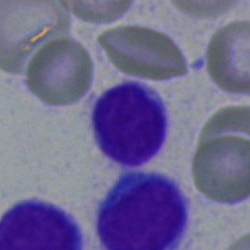 Morphology — lymphocyte.